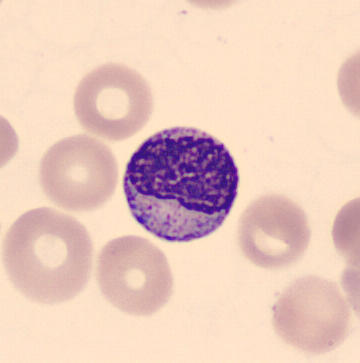

Cell — metamyelocyte.